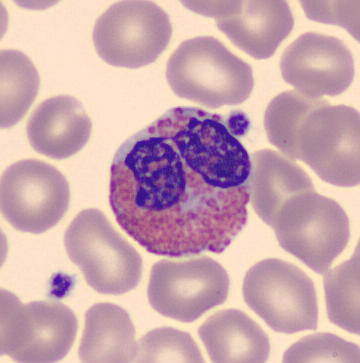 Peripheral blood smear showing an eosinophilic granulocyte.